Bone marrow aspirate smear · 250×250 px · May-Grünwald-Giemsa/Pappenheim stain — 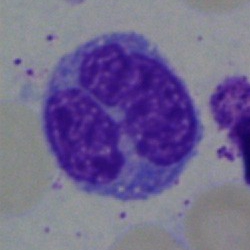
Morphology consistent with a monocyte.